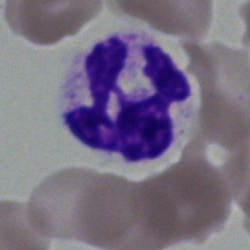Q: Identify the cell.
A: This is a neutrophil (segmented).